CellaVision DM96; May-Grünwald-Giemsa-stained; peripheral blood smear: 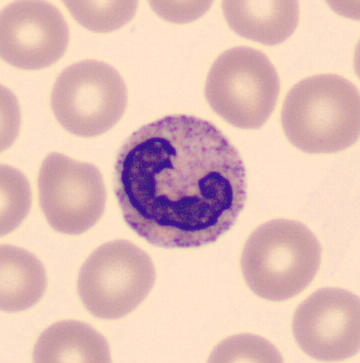
Q: What cell is this?
A: Neutrophil (band).